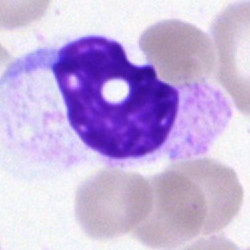
The cell shown is an artefact.